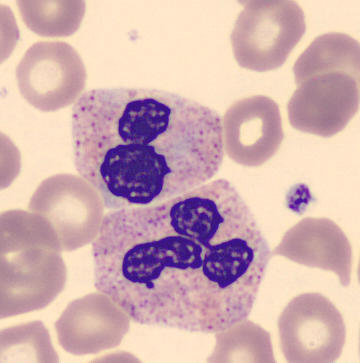 MGG-stained · peripheral blood film · CellaVision DM96.

Cell at the center identified as a neutrophil (segmented).